Bone marrow smear: 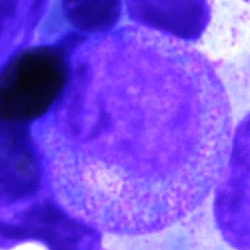Q: Which cell type is shown here?
A: This is a promyelocyte.